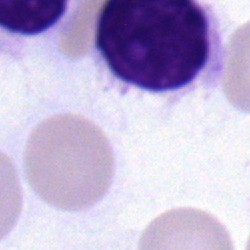
{"cell_type": "lymphocyte", "lineage": "lymphoid"}